Bone marrow smear — 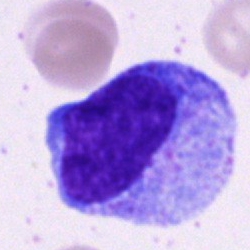 Morphological class: progranulocyte.